MGG-stained; bone marrow smear:
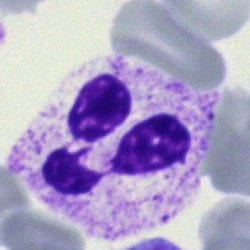 Impression → neutrophil (segmented).